Peripheral blood smear.
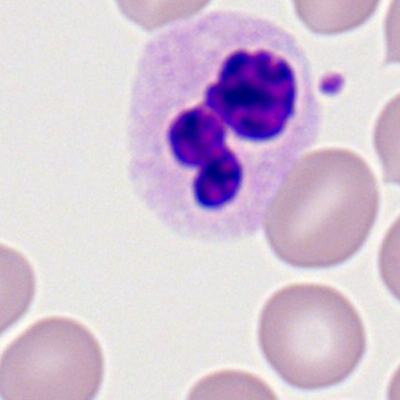Showing a segmented neutrophil.